Pappenheim-stained; cell of interest centered in the field; bone marrow smear: 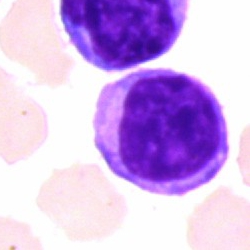Q: What type of cell is this?
A: It is a lymphocyte.